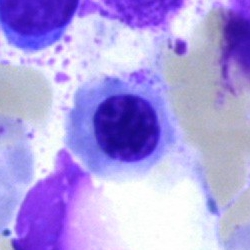
Q: What is the morphological classification of this cell?
A: Erythroblast.